Peripheral blood film — 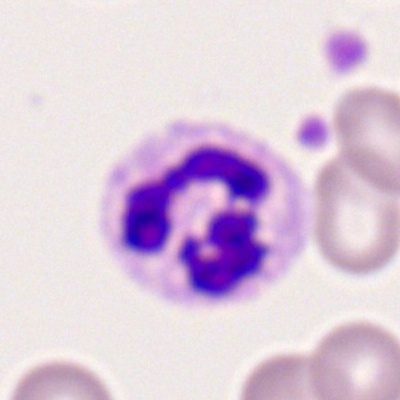
Impression → polymorphonuclear neutrophil.